Bone marrow smear: 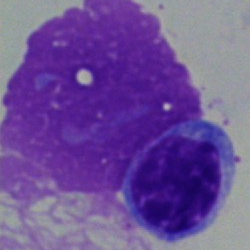Q: What type of cell is this?
A: Lymphocyte.